Bone marrow aspirate smear
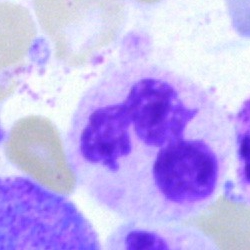Cell — neutrophil (segmented).